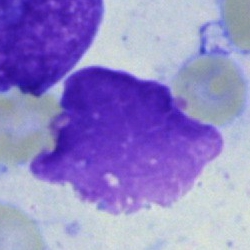
An artifact on a bone marrow smear.